MGG-stained; bone marrow aspirate smear — 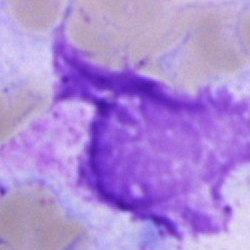
Cell at the center identified as an artefact.